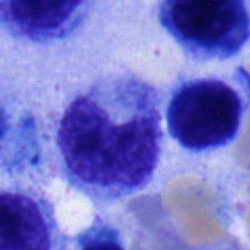

Specimen: bone marrow aspirate smear.
Cell: monocyte.